Bone marrow aspirate smear. May-Grünwald-Giemsa stain
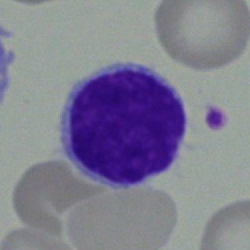 Q: What type of cell is this?
A: Lymphocyte.